Peripheral blood film · field centered on one cell
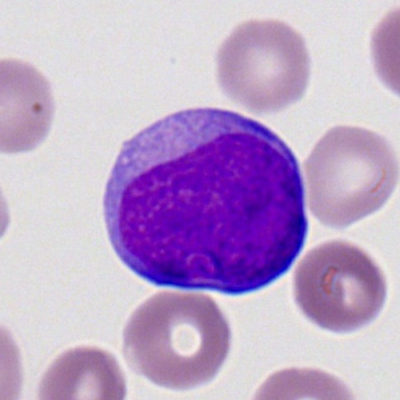Classification = myeloblast.